250×250 px · bone marrow smear
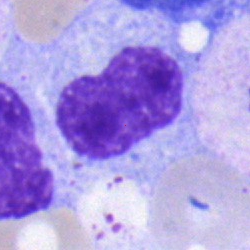

Specimen: bone marrow smear.
Cell type: metamyelocyte.
Lineage: myeloid.